Bone marrow aspirate smear; brightfield microscopy, 40× oil immersion; cell of interest centered in the field
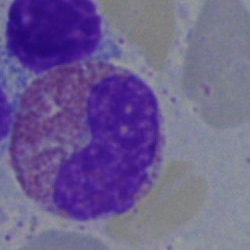Q: What is shown here?
A: This is an eosinophil.